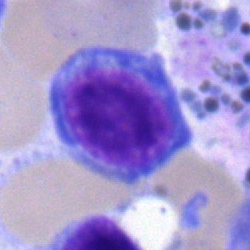
This is a nucleated red cell.